Single-cell crop; bone marrow aspirate smear: 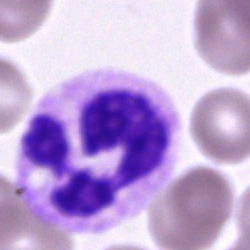 Cell at the center identified as a segmented neutrophil.